Romanowsky-type stain. Peripheral blood smear.
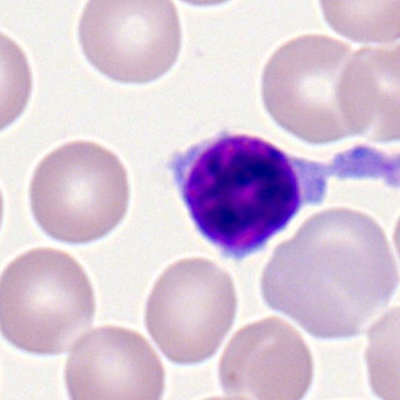Specimen: peripheral blood film.
Morphological class: lymphocyte.